Bone marrow aspirate smear: 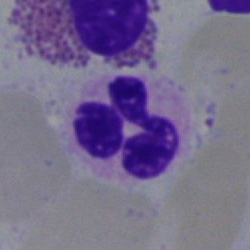

A segmented neutrophil.